Bone marrow smear:
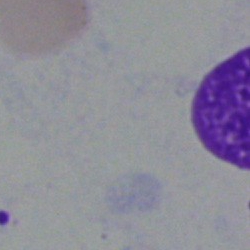 Specimen: bone marrow aspirate smear.
Morphological class: artifact.